Bone marrow smear.
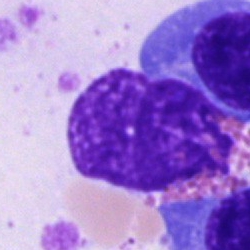

Morphology consistent with an artefact.